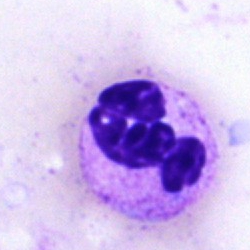A segmented neutrophil on a bone marrow smear.